Bone marrow aspirate smear · single-cell crop — 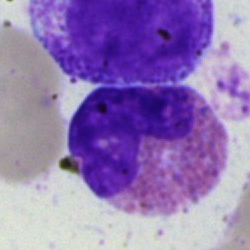Specimen: bone marrow smear.
Cell: eosinophilic granulocyte.
Lineage: myeloid.